40× oil immersion · bone marrow smear.
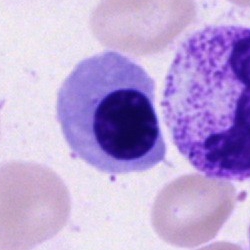
Morphology consistent with a nucleated red blood cell.